Bone marrow smear · cropped around one cell:
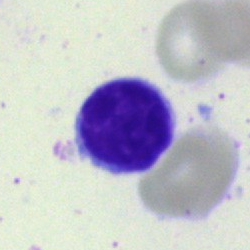
Classification = lymphocyte.